Bone marrow aspirate smear; 250×250 px:
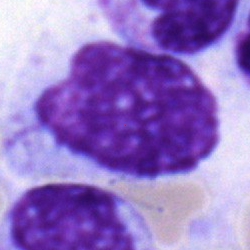

{"cell_type": "myelocyte", "lineage": "myeloid"}